Bone marrow smear
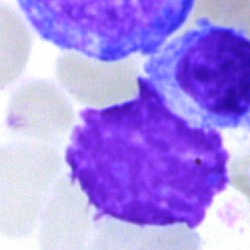 Classification: artifact.